Bone marrow aspirate smear — 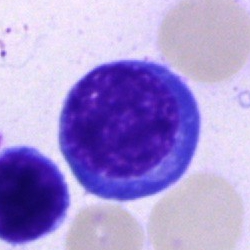

The cell shown is a normoblast.